Bone marrow smear
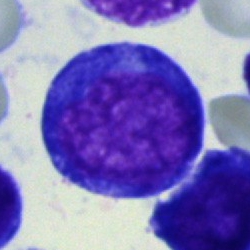
The cell shown is a proerythroblast.